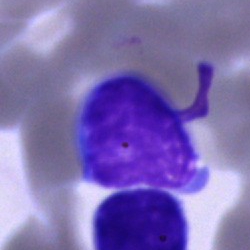{"cell_type": "lymphocyte", "lineage": "lymphoid"}